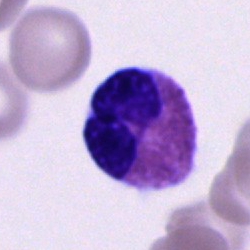The cell shown is an eosinophil.